Bone marrow smear — 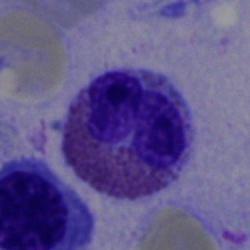
Specimen: bone marrow aspirate smear.
Cell: eosinophilic granulocyte.
Lineage: myeloid.